Brightfield, 40× oil-immersion objective. Bone marrow aspirate smear
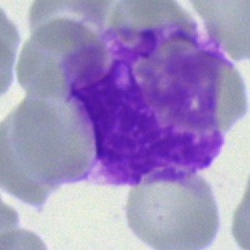A smudge cell.